Bone marrow smear.
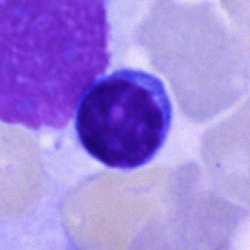
Q: What cell is this?
A: This is a lymphocyte.